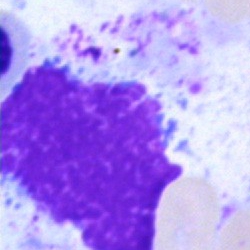Q: What is shown here?
A: Artifact.